Bone marrow aspirate smear
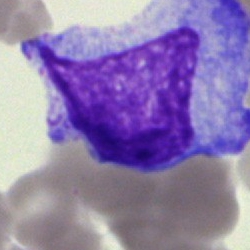 Specimen: bone marrow aspirate smear.
Classification: promyelocyte.